400×400. Peripheral blood smear — 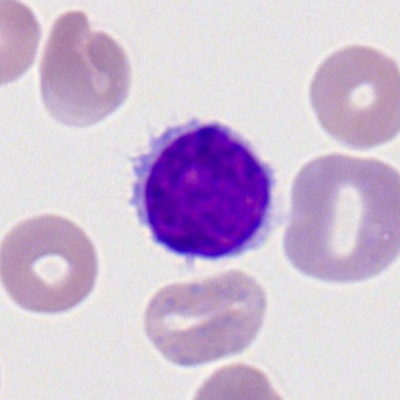
A lymphocyte.